Bone marrow aspirate smear · cropped around one cell: 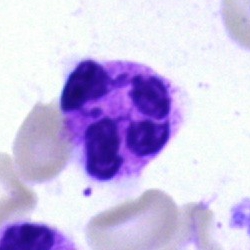 Q: What cell is this?
A: This is a polymorphonuclear neutrophil.